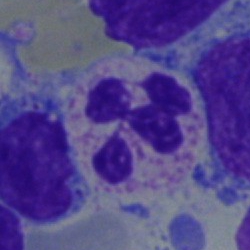
Cell type — segmented neutrophil.